Bone marrow smear; Pappenheim-stained; 250×250 — 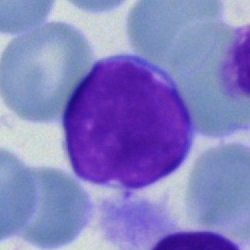
Specimen: bone marrow smear.
Cell type: lymphocyte.